Bone marrow aspirate smear — 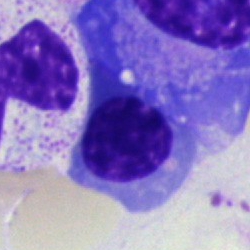 Morphological class = plasma cell.